May-Grünwald-Giemsa/Pappenheim stain · bone marrow aspirate smear:
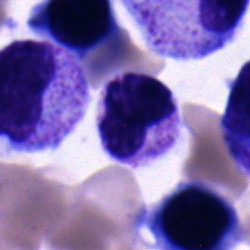
The cell shown is a polymorphonuclear neutrophil.